Bone marrow smear:
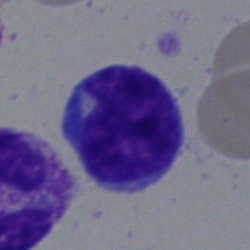Q: What type of cell is this?
A: Lymphocyte.